Bone marrow aspirate smear.
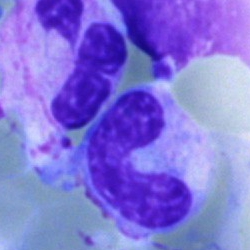
Specimen: bone marrow aspirate smear.
Cell type: band-form neutrophil.
Lineage: myeloid.